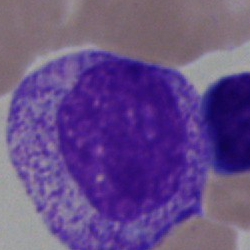
Specimen: bone marrow smear.
Cell type: promyelocyte.